MGG-stained · bone marrow aspirate smear.
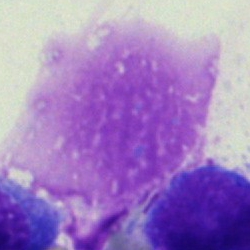

Morphological class = artifact.